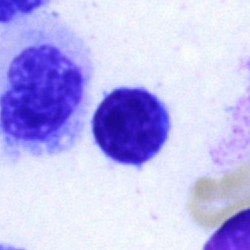 Specimen: bone marrow smear.
Morphological class: lymphocyte.
Lineage: lymphoid.